Bone marrow aspirate smear; cropped around one cell:
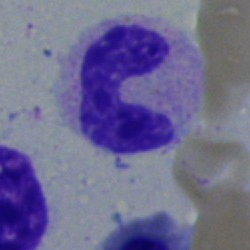

Specimen: bone marrow aspirate smear.
Cell type: band neutrophil.
Lineage: myeloid.